250 by 250 pixels · bone marrow aspirate smear · May-Grünwald-Giemsa/Pappenheim stain.
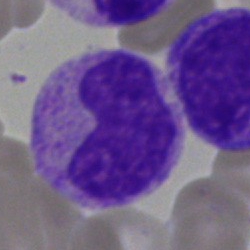
Morphology consistent with a stab cell.